Bone marrow smear: 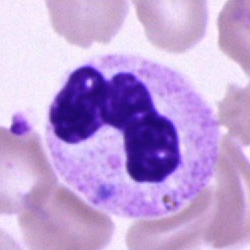
Specimen: bone marrow smear.
Cell: polymorphonuclear neutrophil.
Lineage: myeloid.